400×400 · single-cell crop · peripheral blood smear
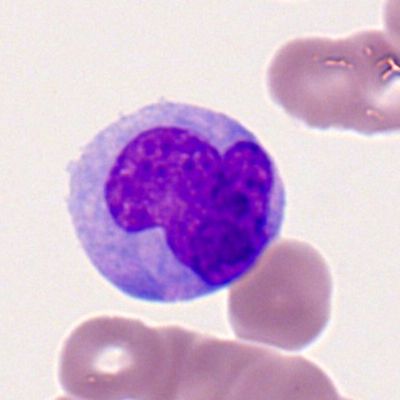Q: What type of cell is this?
A: A monocyte.